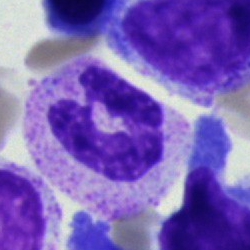{"cell_type": "neutrophil (segmented)", "lineage": "myeloid"}